Bone marrow smear: 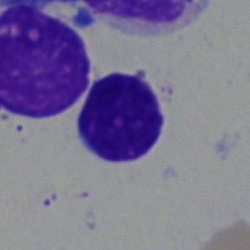Cell = lymphocyte.